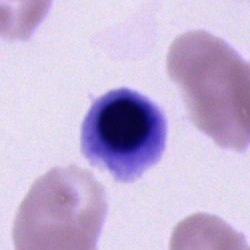This is an erythroblast.